Bone marrow aspirate smear: 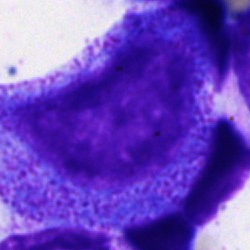Q: Which cell type is shown here?
A: Progranulocyte.